Bone marrow smear. MGG-stained:
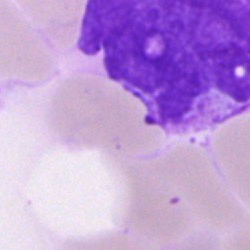Specimen: bone marrow aspirate smear.
Cell: artifact.